Bone marrow aspirate smear.
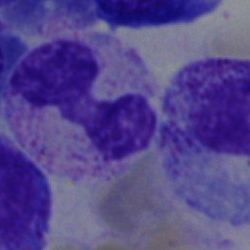Morphological class: segmented neutrophil.